Bone marrow aspirate smear. Field centered on one cell. 250 by 250 pixels.
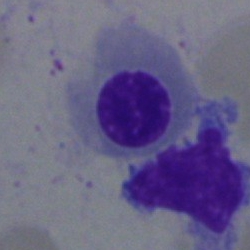Cell type — normoblast.